Bone marrow aspirate smear.
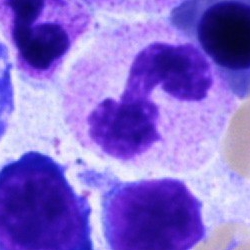
Showing a neutrophil (segmented).